Bone marrow aspirate smear: 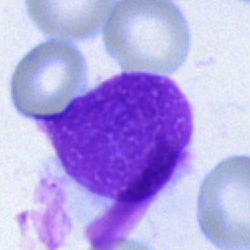The cell is artifact.